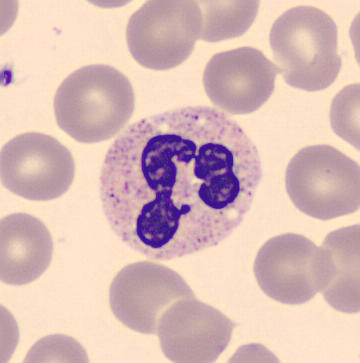
Cell at the center identified as a polymorphonuclear neutrophil.
Image: CellaVision DM96; peripheral blood smear; 360×363.